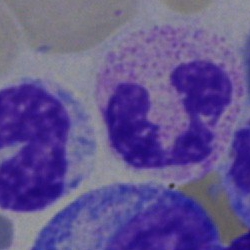Classification — polymorphonuclear neutrophil.